40× oil immersion · bone marrow smear.
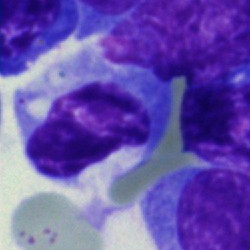Cell: monocyte.